250 by 250 pixels. Pappenheim-stained. Bone marrow aspirate smear.
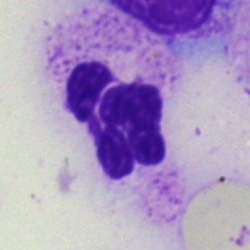Polymorphonuclear neutrophil.